Peripheral blood film; field centered on one cell; 100× oil immersion, 14.14 px/µm: 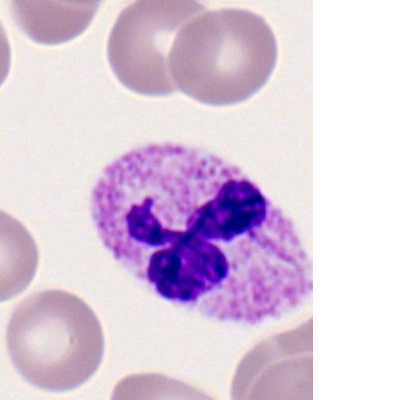
Cell — neutrophil (segmented).